250×250 px · bone marrow smear — 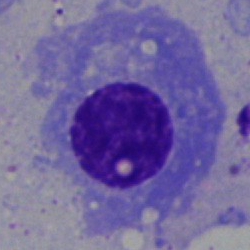
Impression — plasmacyte.